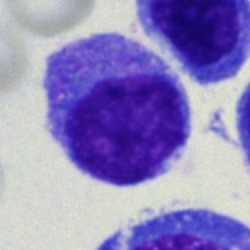

Morphological class = blast.